Single-cell crop; bone marrow aspirate smear: 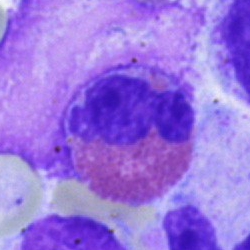 Q: What is the morphological classification of this cell?
A: An eosinophil.